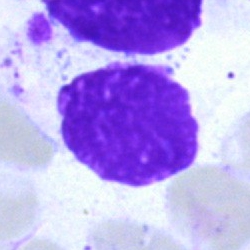
Specimen: bone marrow aspirate smear.
Cell type: artefact.